Bone marrow smear · single-cell crop: 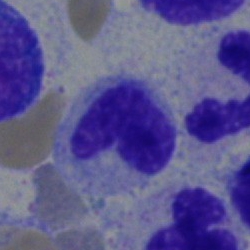This is a stab cell.